May-Grünwald-Giemsa/Pappenheim stain; bone marrow smear:
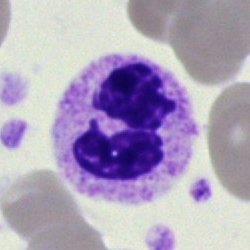 This is a polymorphonuclear neutrophil.